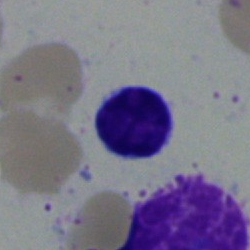 This is a lymphocyte.